Peripheral blood film; Romanowsky-stained; cell of interest centered in the field — 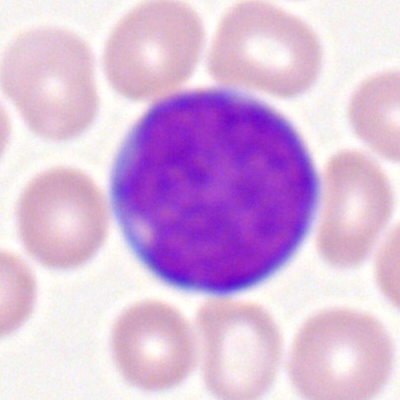{"cell_type": "myeloid blast", "lineage": "myeloid"}